Field centered on one cell · bone marrow aspirate smear:
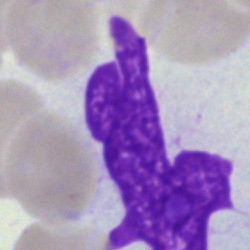 Specimen: bone marrow aspirate smear.
Cell: artefact.